Bone marrow aspirate smear; 40× oil immersion; cell of interest centered in the field:
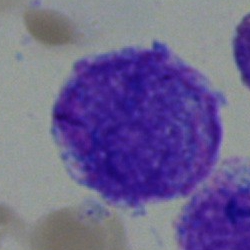
Classification — blast.